MGG-stained · 250 by 250 pixels · bone marrow smear:
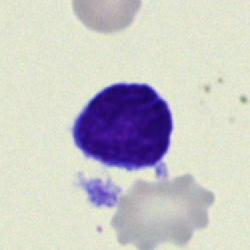

Morphological class — lymphocyte.